Bone marrow smear: 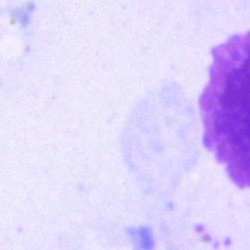Cell: artefact.